Bone marrow smear — 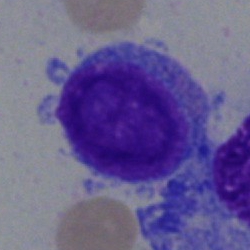

The classification is blast.